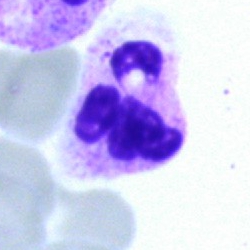Cell = polymorphonuclear neutrophil.